Brightfield, 40× oil-immersion objective; bone marrow smear.
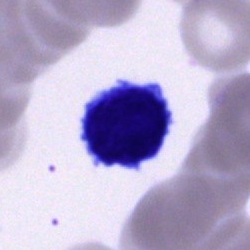 Cell: lymphocyte.